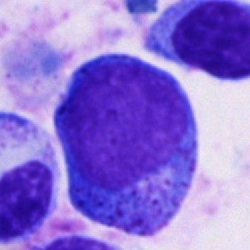 Specimen: bone marrow aspirate smear.
Cell type: progranulocyte.
Lineage: myeloid.